Bone marrow smear: 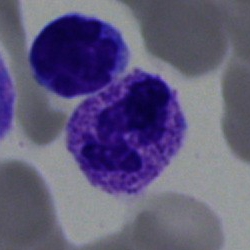
A neutrophil (segmented).